Bone marrow aspirate smear · 40× objective, oil immersion:
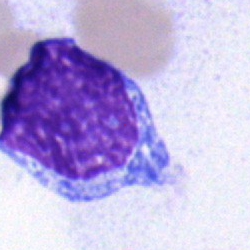
Showing a blast cell.